Peripheral blood smear. Romanowsky-stained — 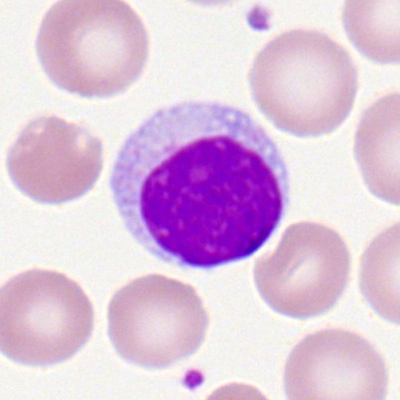
Morphological class — lymphocyte.